Bone marrow smear: 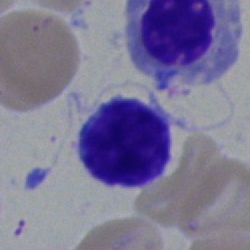
{"cell_type": "lymphocyte", "lineage": "lymphoid"}